Bone marrow aspirate smear.
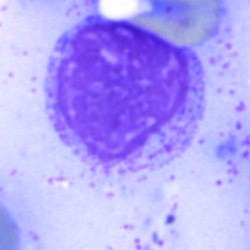Morphological class = artifact.